Bone marrow smear:
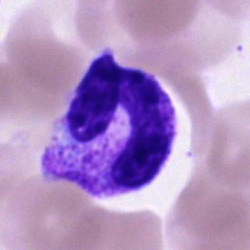
Classification = neutrophil (band).